Bone marrow aspirate smear — 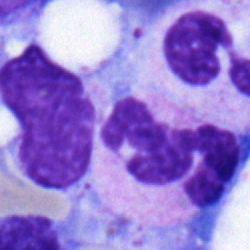

{"cell_type": "neutrophil (segmented)", "lineage": "myeloid"}